Bone marrow aspirate smear — 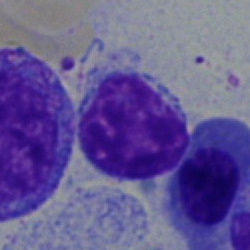 Impression — lymphocyte.